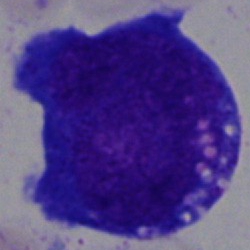

The cell shown is a blast.